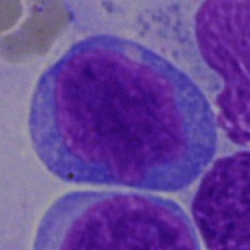A blast.